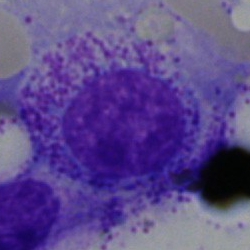A myelocyte on a bone marrow smear.